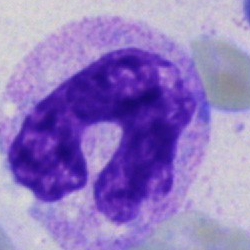Q: Identify the cell.
A: It is a neutrophil (band).